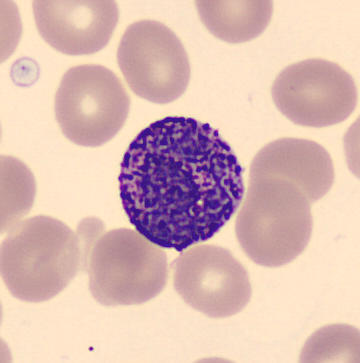 Peripheral blood film, cell at the center — basophil.